Romanowsky-stained. Field centered on one cell. Peripheral blood smear — 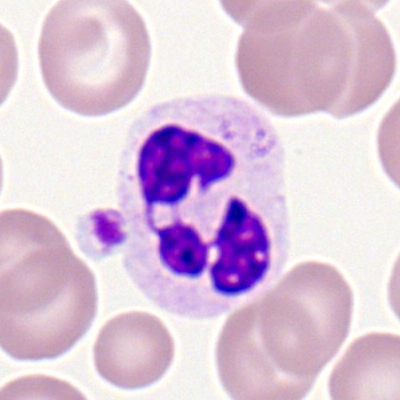Specimen: peripheral blood film.
Morphological class: neutrophil (segmented).
Lineage: myeloid.